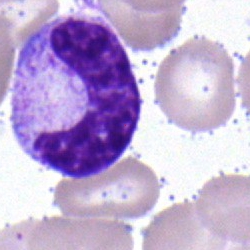

Neutrophil (band).